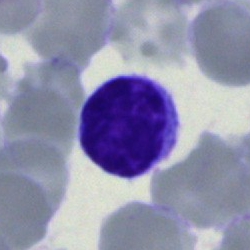{"cell_type": "lymphocyte"}